Bone marrow smear:
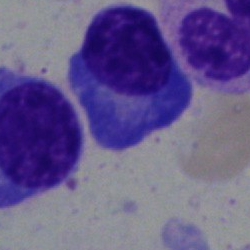

Specimen: bone marrow smear.
Classification: plasma cell.
Lineage: lymphoid.